Brightfield microscopy, 40× oil immersion · cell of interest centered in the field · bone marrow aspirate smear:
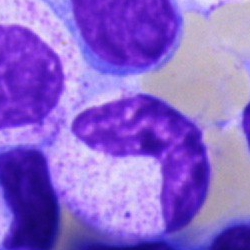Morphology consistent with a stab cell.